Bone marrow aspirate smear:
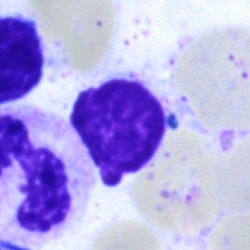

The classification is lymphocyte.